Bone marrow smear
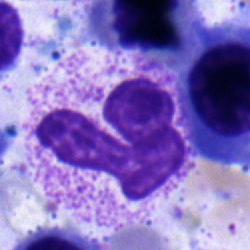

Showing a stab cell.